Bone marrow smear.
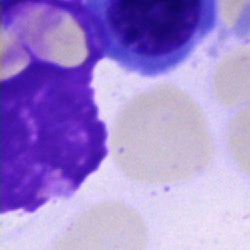 Q: What is shown here?
A: An artefact.